Bone marrow smear: 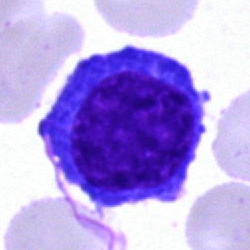{"cell_type": "nucleated red cell", "lineage": "erythroid"}